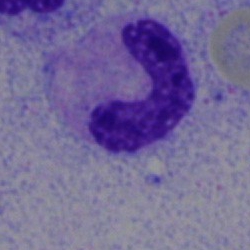

Cell — band neutrophil.